Bone marrow aspirate smear.
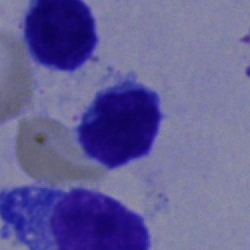 Showing a lymphocyte.